Bone marrow smear. 40× oil immersion. May-Grünwald-Giemsa stain — 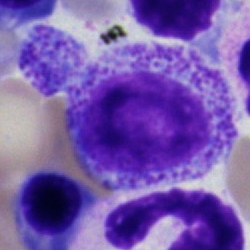
Classification = myelocyte.